Bone marrow aspirate smear
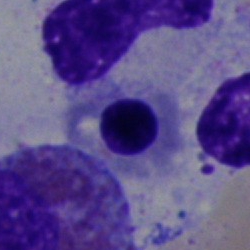

This is a normoblast.